Bone marrow smear · image size 250×250 · MGG-stained:
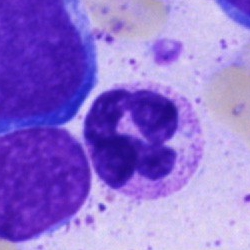 Morphological class = polymorphonuclear neutrophil.